Bone marrow aspirate smear. Cropped around one cell — 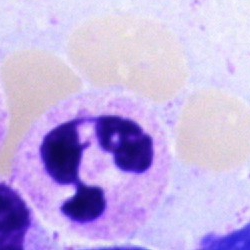 Q: What is the morphological classification of this cell?
A: A polymorphonuclear neutrophil.